May-Grünwald-Giemsa stain; bone marrow aspirate smear.
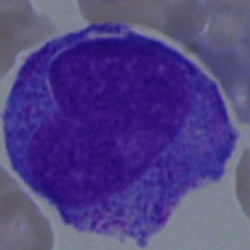
Morphology consistent with a promyelocyte.